Bone marrow aspirate smear; field centered on one cell
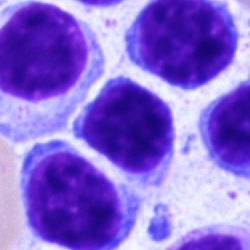
Specimen: bone marrow aspirate smear.
Classification: lymphocyte.